250×250 px; bone marrow smear: 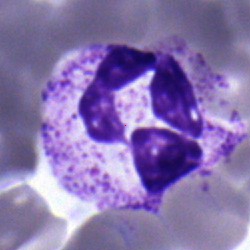

Neutrophil (segmented).